Bone marrow smear; field centered on one cell: 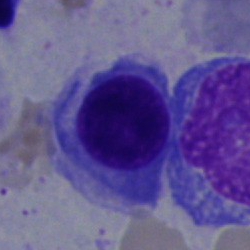
A nucleated red blood cell.